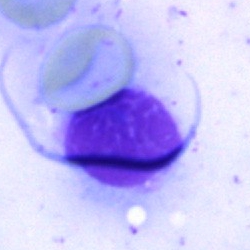

Morphology consistent with an artifact.